Bone marrow aspirate smear. Brightfield, 40× oil-immersion objective.
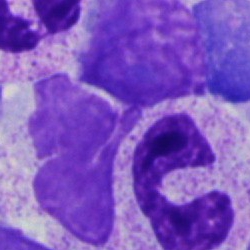 Morphology consistent with a neutrophil (segmented).